Bone marrow smear.
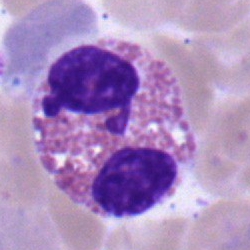 Morphology → eosinophil.